Bone marrow aspirate smear — 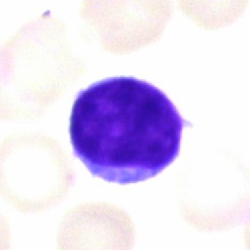
This is a lymphocyte.